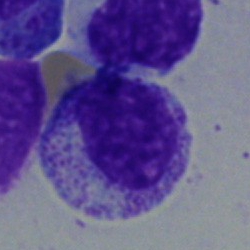

{"cell_type": "myelocyte"}